Bone marrow smear: 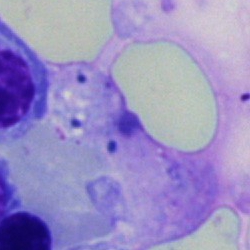

Morphological class = artifact.